Cell of interest centered in the field; bone marrow aspirate smear: 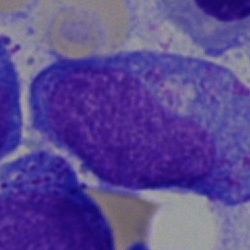Showing a progranulocyte.